Peripheral blood smear. Imaged on a CellaVision DM96 analyser. 360 by 363 pixels
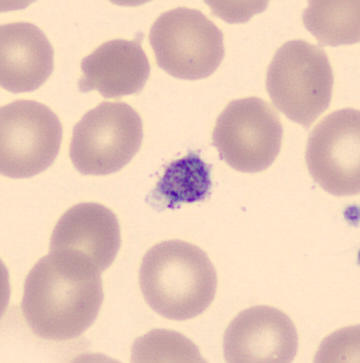
Morphology consistent with a platelet (thrombocyte).